Bone marrow aspirate smear: 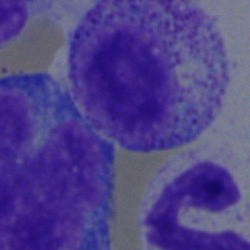

The cell shown is a myelocyte.